May-Grünwald-Giemsa/Pappenheim stain. Field centered on one cell. Bone marrow smear.
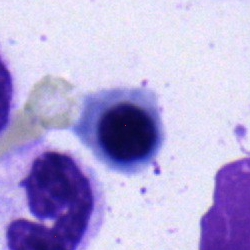 Morphology — nucleated red blood cell.